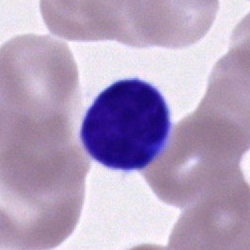 Cell — lymphocyte.